400 by 400 pixels. Romanowsky stain. Peripheral blood film: 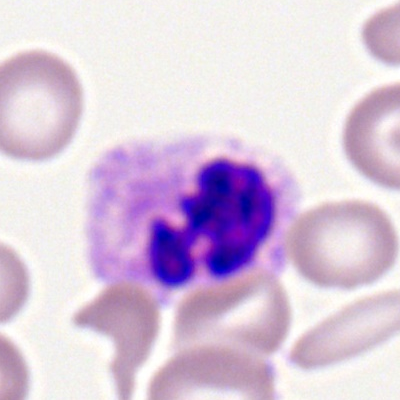

Morphological class = polymorphonuclear neutrophil.